Bone marrow aspirate smear
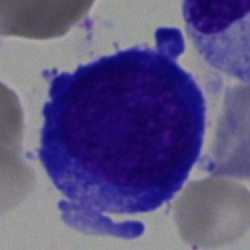

Classification — nucleated red cell.